250×250 px. Bone marrow smear: 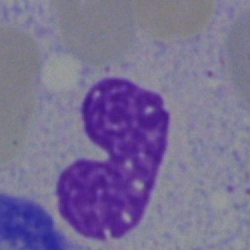
Q: Identify the cell.
A: Band neutrophil.